Peripheral blood smear: 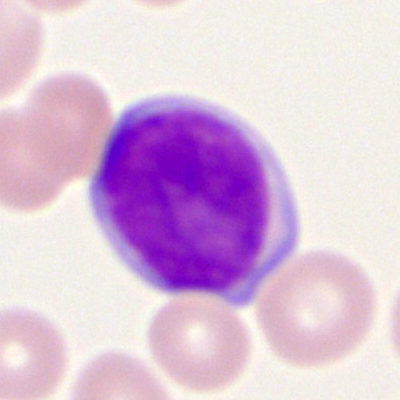
Morphological class — myeloid blast.